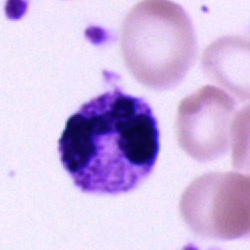 Q: What is shown here?
A: Segmented neutrophil.